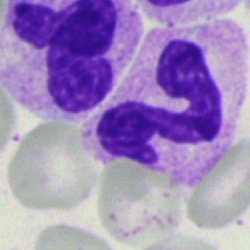

{"cell_type": "polymorphonuclear neutrophil"}